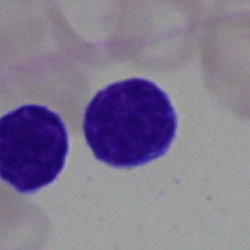

A lymphocyte on a bone marrow smear.